250×250. Bone marrow aspirate smear: 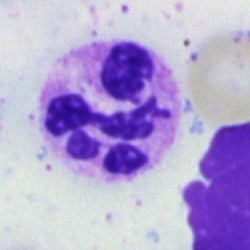 Showing a neutrophil (segmented).